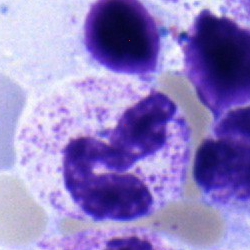
Specimen: bone marrow smear.
Cell type: segmented neutrophil.